May-Grünwald-Giemsa/Pappenheim stain · bone marrow smear — 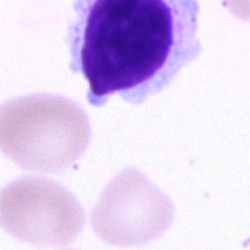

Morphological class: artefact.